Bone marrow smear: 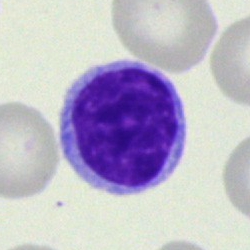Specimen: bone marrow aspirate smear.
Cell type: lymphocyte.